Bone marrow smear.
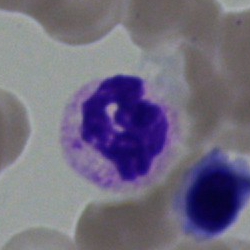 Morphology — polymorphonuclear neutrophil.